Bone marrow smear — 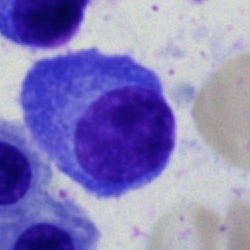 The cell shown is a plasmacyte.